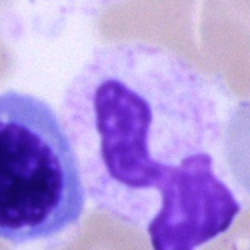Bone marrow aspirate smear, cell at the center — artefact.